Bone marrow smear:
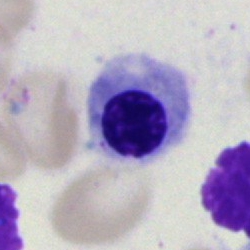Morphology → normoblast.